Bone marrow aspirate smear
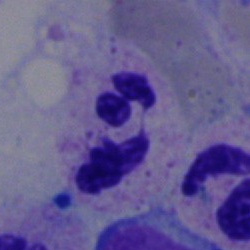
The cell shown is a polymorphonuclear neutrophil.